Single-cell crop · bone marrow smear
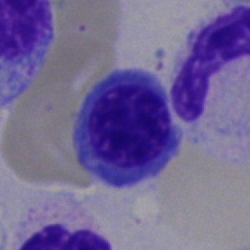Q: Which cell type is shown here?
A: This is an erythroblast.